Bone marrow aspirate smear; 250×250.
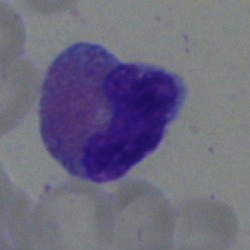 This is an eosinophilic granulocyte.